Bone marrow smear:
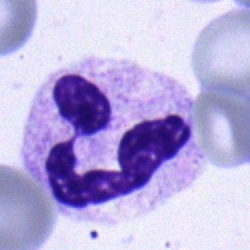 The cell shown is a neutrophil (segmented).